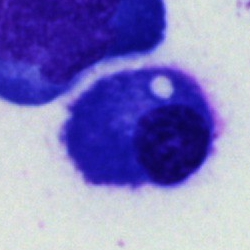

Plasma cell.